Bone marrow aspirate smear; brightfield, 40× oil-immersion objective.
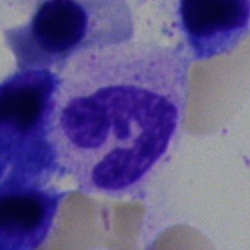Showing a neutrophil (segmented).